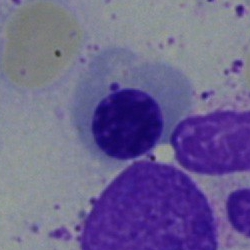

Cell — normoblast.